Bone marrow smear:
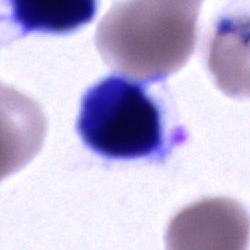 An unidentifiable cell.